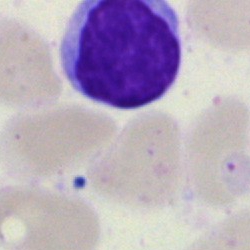

Single-cell crop from a bone marrow smear: lymphocyte.